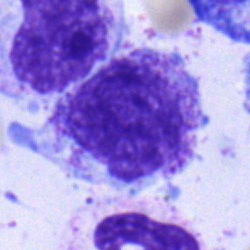The morphological class is myelocyte.